Bone marrow aspirate smear.
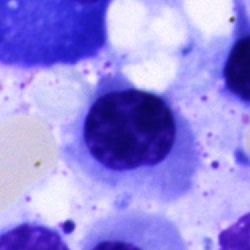 Q: Identify the cell.
A: It is an unidentifiable cell.